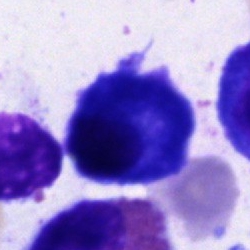Specimen: bone marrow smear.
Classification: plasma cell.